Bone marrow aspirate smear.
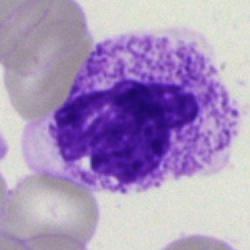 Showing a neutrophil (segmented).